Bone marrow aspirate smear
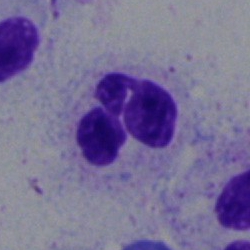 {"cell_type": "neutrophil (segmented)", "lineage": "myeloid"}